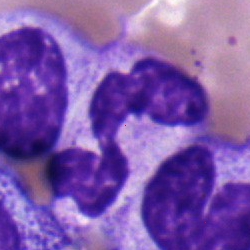
Classification — segmented neutrophil.